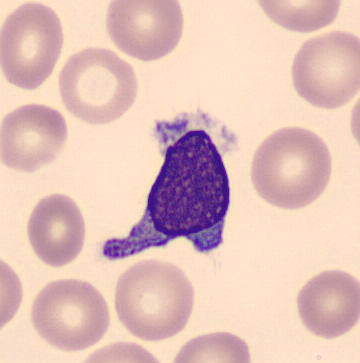

Specimen: peripheral blood film.
Morphological class: lymphocyte.
Lineage: lymphoid.